Bone marrow aspirate smear — 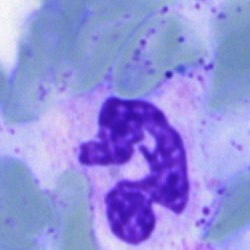 Morphology → polymorphonuclear neutrophil.